Bone marrow smear · cropped around one cell.
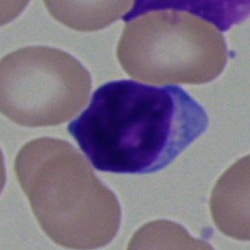The cell is lymphocyte.